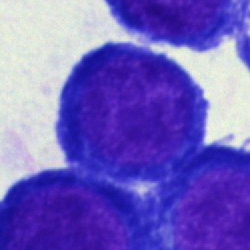

Cell type: erythroblast.